250 by 250 pixels; cell of interest centered in the field; bone marrow smear.
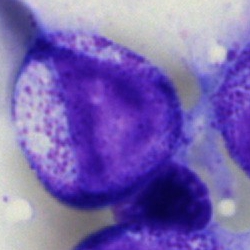
The morphological class is myelocyte.